Pappenheim-stained · bone marrow aspirate smear — 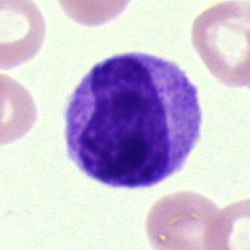 The cell shown is a metamyelocyte.